Bone marrow aspirate smear.
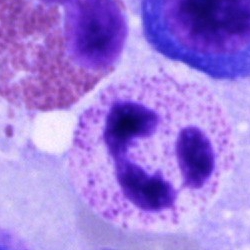Classification: segmented neutrophil.